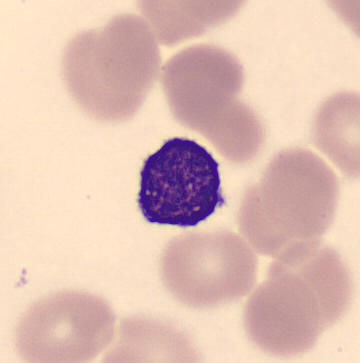

Lymphocyte.

Acquisition: Peripheral blood smear.